Peripheral blood smear:
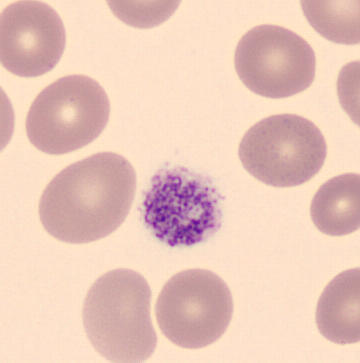Identified as a thrombocyte.